Bone marrow smear.
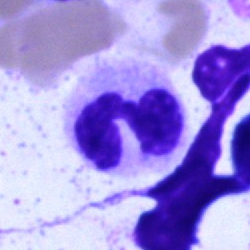This is a polymorphonuclear neutrophil.